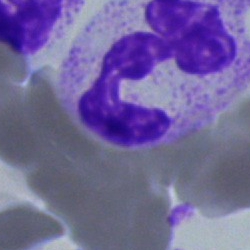 Q: What type of cell is this?
A: It is a segmented neutrophil.